40× objective, oil immersion. Bone marrow smear.
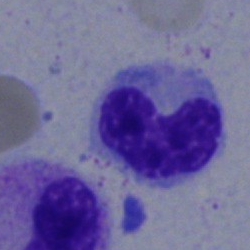

Classification — metamyelocyte.